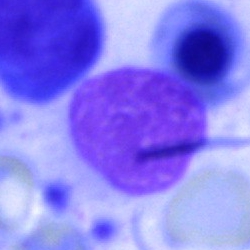Specimen: bone marrow aspirate smear.
Cell type: artifact.